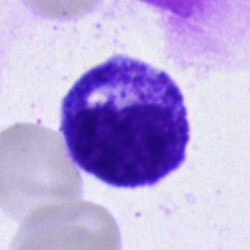 The cell is myelocyte.